Bone marrow smear. 40× objective, oil immersion. 250×250: 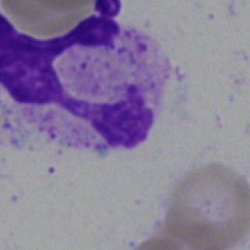Q: What is shown here?
A: Artifact.